Bone marrow aspirate smear.
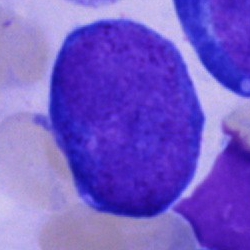

Morphological class = blast.